Pappenheim-stained; bone marrow aspirate smear: 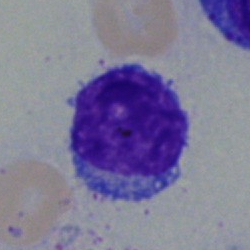

Showing a lymphocyte.